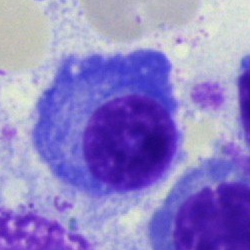

Bone marrow aspirate smear, cell at the center — plasma cell.